MGG-stained. Bone marrow aspirate smear: 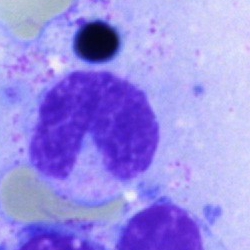
Morphological class — stab cell.